Bone marrow aspirate smear; brightfield, 40× oil-immersion objective
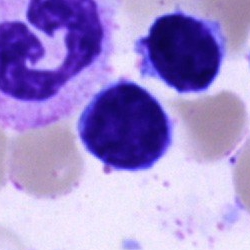Lymphocyte.